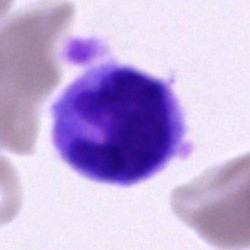 Q: What is shown here?
A: A monocyte.